Bone marrow smear.
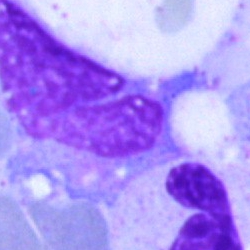
Cell: artefact.